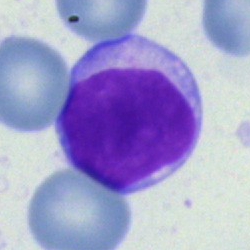 Classification — lymphocyte.